Brightfield microscopy, 40× oil immersion. May-Grünwald-Giemsa stain. Bone marrow smear.
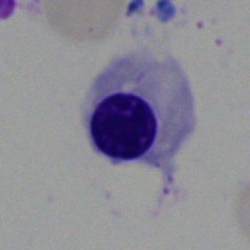Impression — erythroblast.